Bone marrow smear
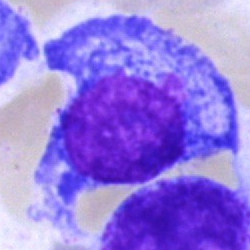
Cell type: plasmacyte.